Bone marrow aspirate smear. May-Grünwald-Giemsa stain: 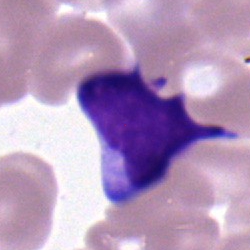
Q: Which cell type is shown here?
A: A lymphocyte.